Bone marrow aspirate smear · 40× objective, oil immersion — 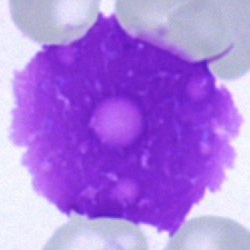The classification is artifact.